MGG-stained; bone marrow smear; single-cell crop
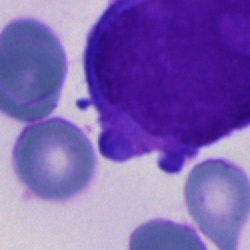 Showing a blast.